Bone marrow aspirate smear. Single-cell crop. 250×250 px.
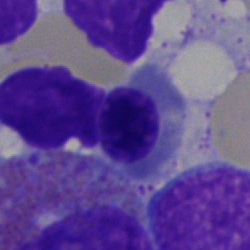Showing a nucleated red cell.